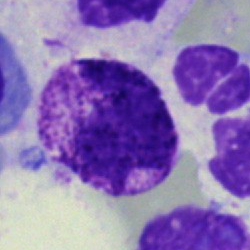
Q: What is shown here?
A: It is a basophil.